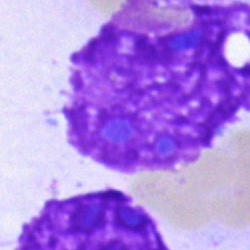 Cell type: artifact.